Bone marrow smear: 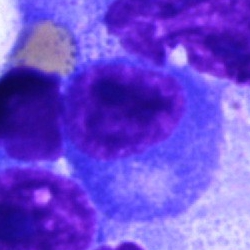

This is a plasma cell.